Bone marrow smear:
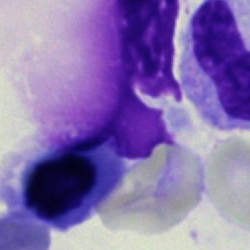

This is an artifact.